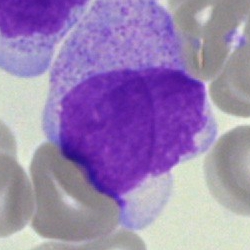 Q: Which cell type is shown here?
A: A monocyte.